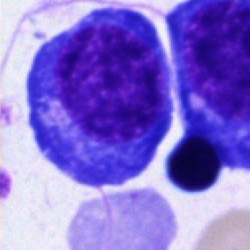 The cell shown is a normoblast.